Bone marrow smear · brightfield, 40× oil-immersion objective.
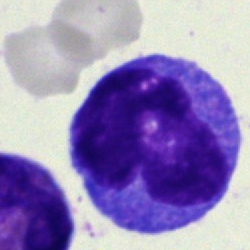

Morphological class — monocyte.